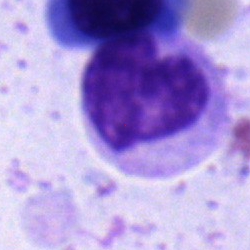
Single-cell crop from a bone marrow smear: neutrophil (band).